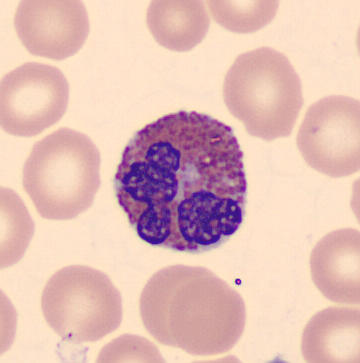 This is an eosinophil.

Preparation: Peripheral blood film. CellaVision DM96 digital cell image. May Grünwald-Giemsa stain.